Bone marrow smear
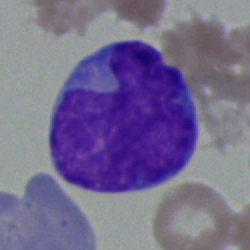Q: Which cell type is shown here?
A: This is a blast.